Bone marrow smear: 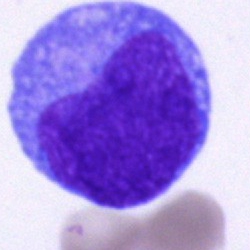

Impression → blast.